Bone marrow aspirate smear: 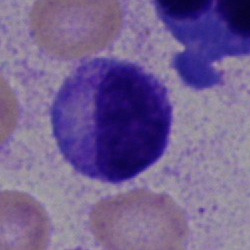

Morphology consistent with a myelocyte.